Bone marrow aspirate smear · cell of interest centered in the field
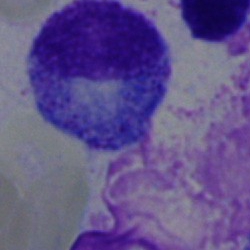 {"cell_type": "progranulocyte", "lineage": "myeloid"}